Bone marrow smear — 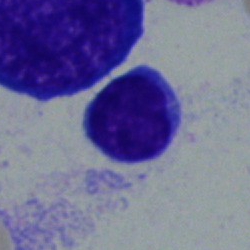 Showing a lymphocyte.